40× objective, oil immersion; bone marrow smear — 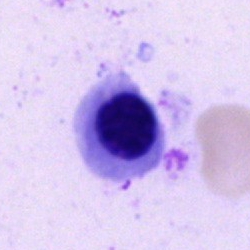 Impression → nucleated red blood cell.